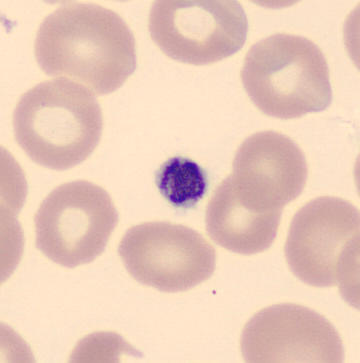 Q: What is this?
A: This is a platelet. CellaVision DM96 digital cell image. 360 by 363 pixels. Peripheral blood film.